Bone marrow aspirate smear · single-cell crop — 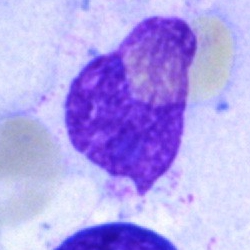Impression → artefact.